Bone marrow smear · Pappenheim-stained · cell of interest centered in the field: 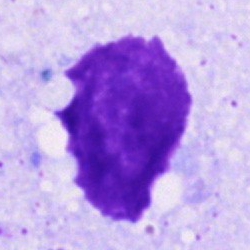The cell shown is an artifact.